Bone marrow smear · MGG-stained · 250×250:
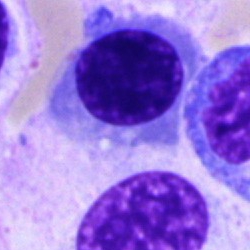Cell at the center identified as a normoblast.